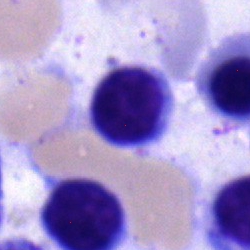{"cell_type": "lymphocyte"}